Peripheral blood smear. Image size 360×363
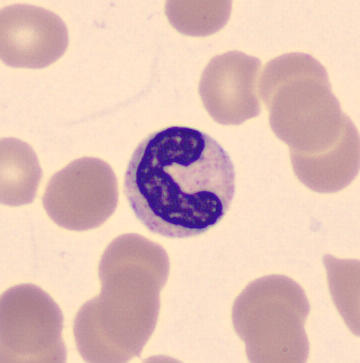

Specimen: peripheral blood film.
Classification: band-form neutrophil.